Bone marrow aspirate smear:
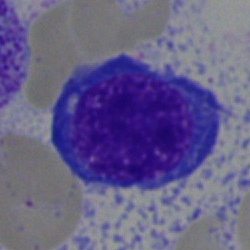This is a nucleated red cell.